Bone marrow aspirate smear
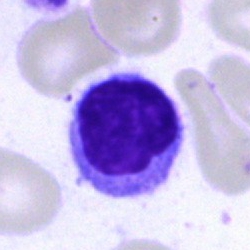
Cell — lymphocyte.